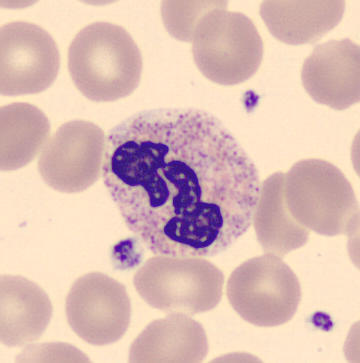
Image: Peripheral blood film.
Classification — polymorphonuclear neutrophil.